40× oil immersion. Bone marrow aspirate smear
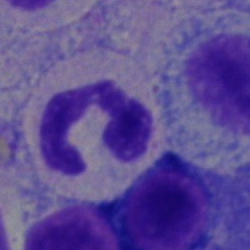

Cell — polymorphonuclear neutrophil.